Pappenheim-stained; bone marrow smear.
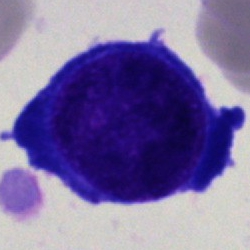
Classification — nucleated red cell.